Bone marrow aspirate smear.
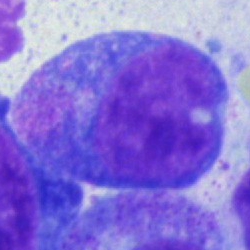

Promyelocyte.